Bone marrow aspirate smear. 250×250 — 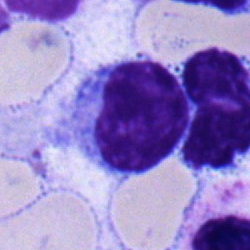
Specimen: bone marrow aspirate smear.
Cell type: lymphocyte.
Lineage: lymphoid.